Brightfield, 40× oil-immersion objective. Bone marrow aspirate smear:
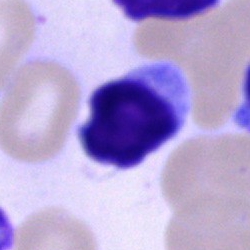The cell shown is a lymphocyte.